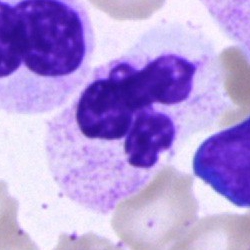 Specimen: bone marrow smear.
Classification: polymorphonuclear neutrophil.